MGG-stained. Bone marrow smear
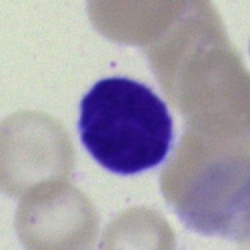 Specimen: bone marrow smear.
Classification: lymphocyte.
Lineage: lymphoid.